Bone marrow smear: 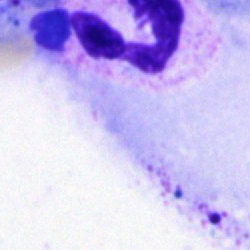 Q: Which cell type is shown here?
A: This is a segmented neutrophil.